Bone marrow aspirate smear: 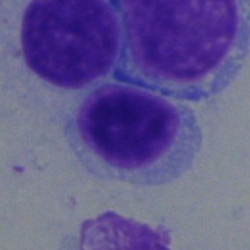The morphological class is lymphocyte.